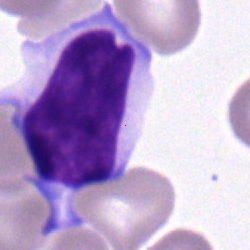
A lymphocyte on a bone marrow smear.